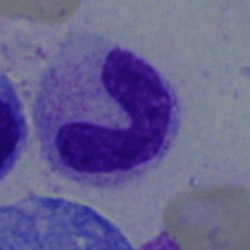
Cell type — neutrophil (band).